Cropped around one cell · 40× oil immersion · bone marrow aspirate smear:
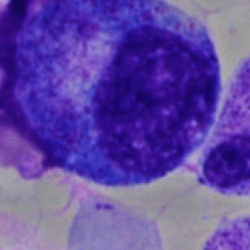Progranulocyte.